Brightfield microscopy, 40× oil immersion; bone marrow smear: 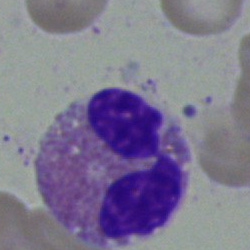
Impression → eosinophil.